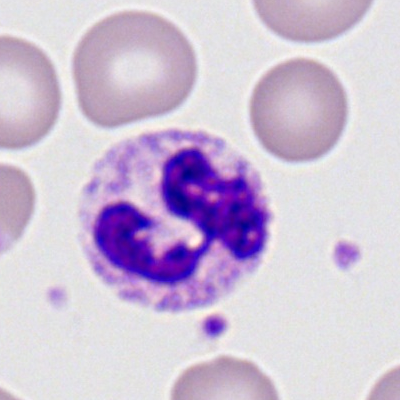 Impression — neutrophil (segmented).